Bone marrow smear:
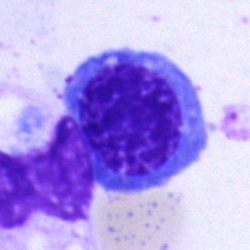Cell type = erythroblast.